Bone marrow smear: 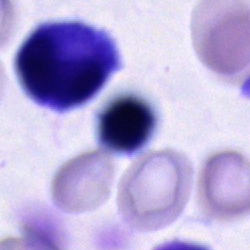Q: Which cell type is shown here?
A: This is an unidentifiable cell.